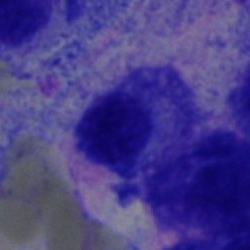Q: What cell is this?
A: Plasma cell.